40× objective, oil immersion · bone marrow smear
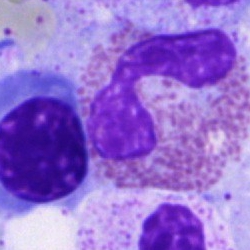

Cell at the center identified as an eosinophilic granulocyte.